Bone marrow smear; MGG-stained — 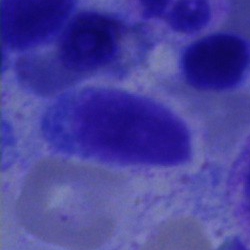Cell at the center identified as a lymphocyte.